May-Grünwald-Giemsa stain. Bone marrow smear:
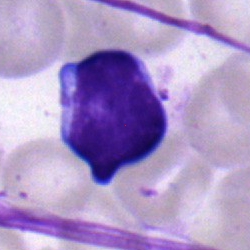 Showing a lymphocyte.